Bone marrow aspirate smear · image size 250×250 · 40× objective, oil immersion:
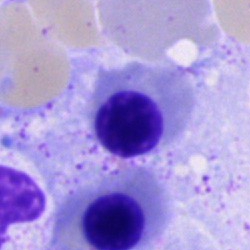
This is an erythroblast.